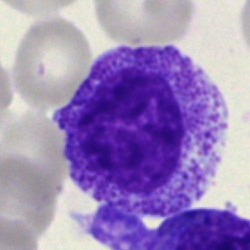Myelocyte.